Bone marrow aspirate smear
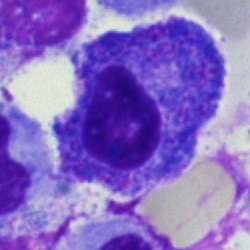

Q: Which cell type is shown here?
A: This is a promyelocyte.